Peripheral blood film.
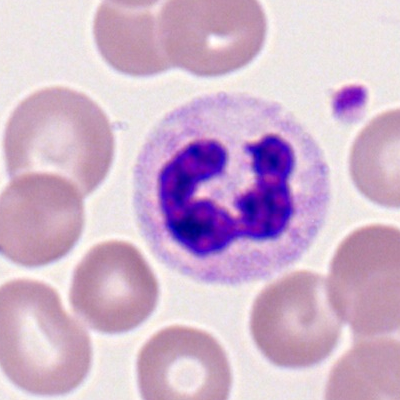
Morphological class — polymorphonuclear neutrophil.